Bone marrow smear; brightfield microscopy, 40× oil immersion:
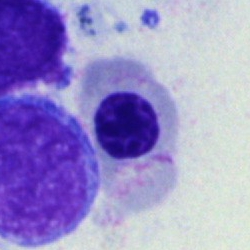

Cell — nucleated red blood cell.